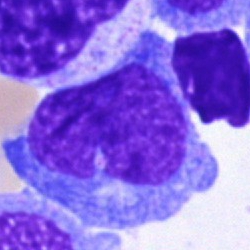 Morphological class = blast.